Bone marrow aspirate smear.
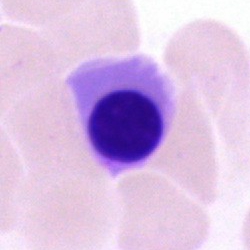 Morphology consistent with a normoblast.